Bone marrow aspirate smear.
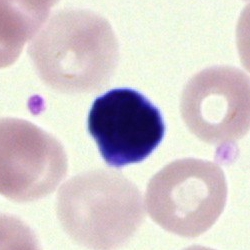
Cell type — artefact.